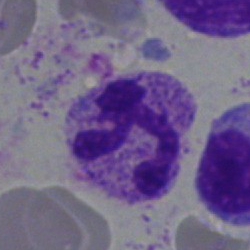Q: Identify the cell.
A: A polymorphonuclear neutrophil.